Bone marrow aspirate smear — 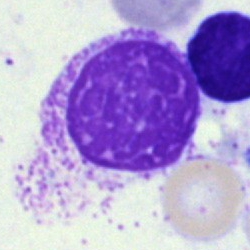Specimen: bone marrow aspirate smear.
Cell type: artifact.